Bone marrow aspirate smear.
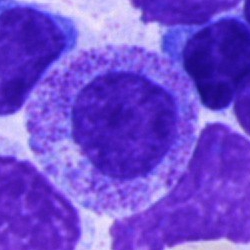
Classification = progranulocyte.